Bone marrow smear: 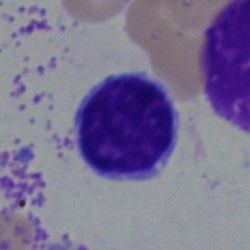 Q: What is the morphological classification of this cell?
A: This is a lymphocyte.